Bone marrow smear. 250×250 px. Pappenheim-stained:
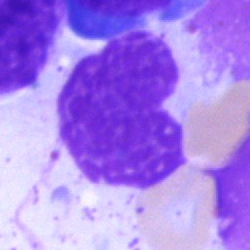
Specimen: bone marrow smear.
Cell type: artefact.